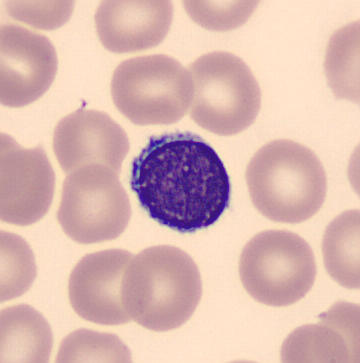Peripheral blood smear; cell of interest centered in the field; MGG-stained.
Identified as a lymphocyte.